Single-cell crop · bone marrow smear
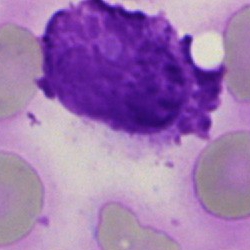Q: What is shown here?
A: An artifact.